May-Grünwald-Giemsa stain · bone marrow aspirate smear · brightfield, 40× oil-immersion objective
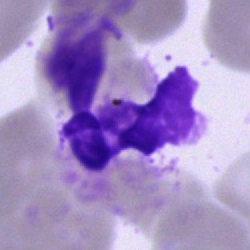

Showing an unidentifiable cell.